250×250. Bone marrow aspirate smear
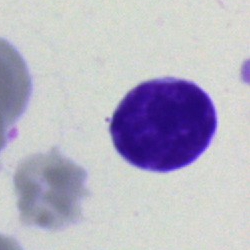

This is a lymphocyte.